Bone marrow smear
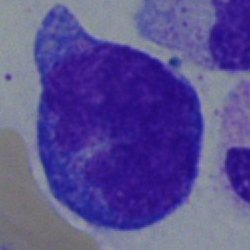
Morphology consistent with a blast.